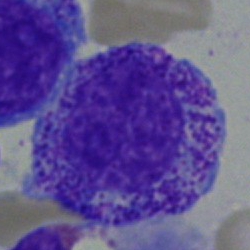{"cell_type": "myelocyte", "lineage": "myeloid"}